Bone marrow aspirate smear — 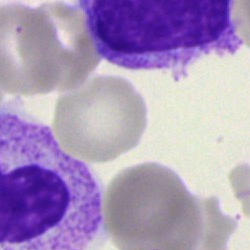Cell type — unidentifiable cell.